Bone marrow aspirate smear.
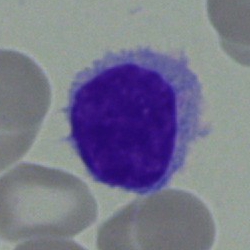
Q: What is shown here?
A: It is a lymphocyte.